Peripheral blood film
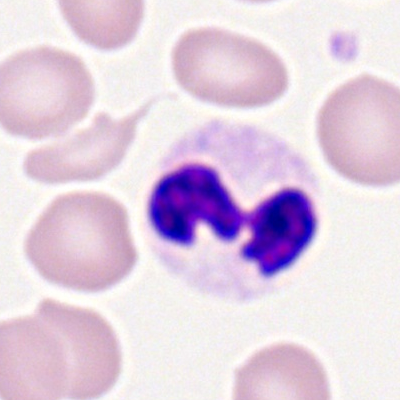Showing a neutrophil (segmented).